Bone marrow smear.
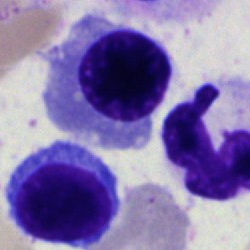The cell shown is a normoblast.